Bone marrow aspirate smear · 250×250 px · brightfield, 40× oil-immersion objective: 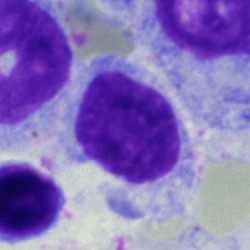
This is an unidentifiable cell.